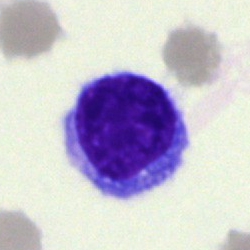Q: Which cell type is shown here?
A: A lymphocyte.